Bone marrow aspirate smear · brightfield microscopy, 40× oil immersion:
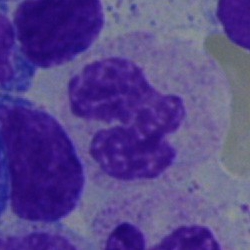

Morphology consistent with a polymorphonuclear neutrophil.